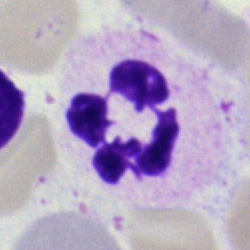 This is a neutrophil (segmented).